40× objective, oil immersion. Bone marrow smear. Field centered on one cell.
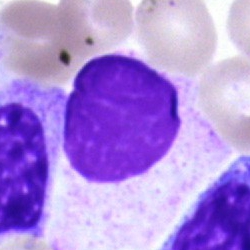Impression → artifact.